Bone marrow aspirate smear.
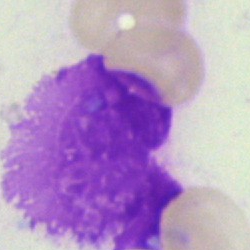

Impression — artefact.